Peripheral blood film.
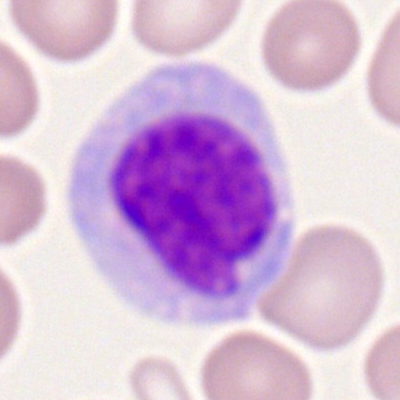
Monocyte.